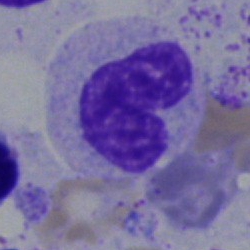
Impression → band-form neutrophil.